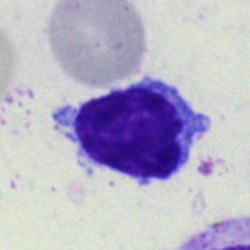
This is a lymphocyte.